400×400 px; peripheral blood smear.
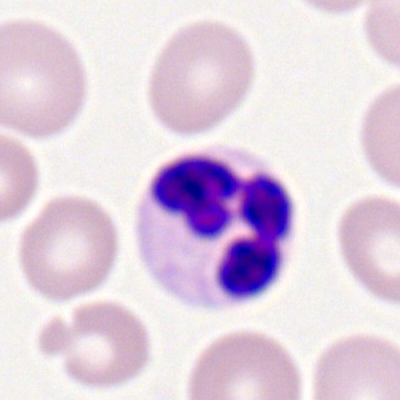Neutrophil (segmented).